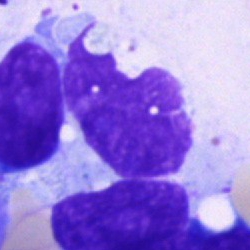
An artifact.